Bone marrow aspirate smear:
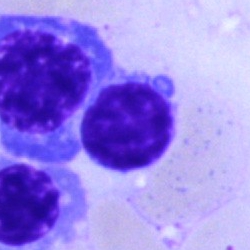Morphological class — lymphocyte.